Bone marrow smear
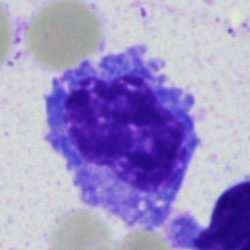Cell — plasmacyte.